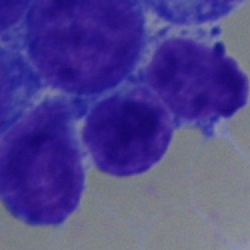
{"cell_type": "blast"}